Bone marrow smear: 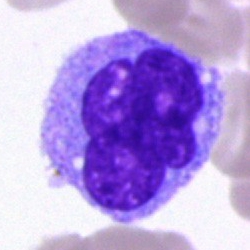 Cell type: monocyte.